Bone marrow smear:
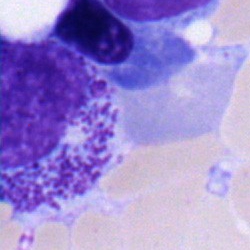

A myelocyte.